250×250. Bone marrow smear:
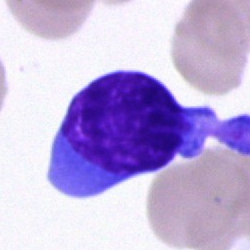
Showing a lymphocyte.